Bone marrow aspirate smear · image size 250×250: 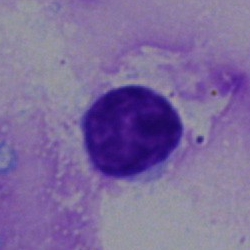 Morphology consistent with a lymphocyte.